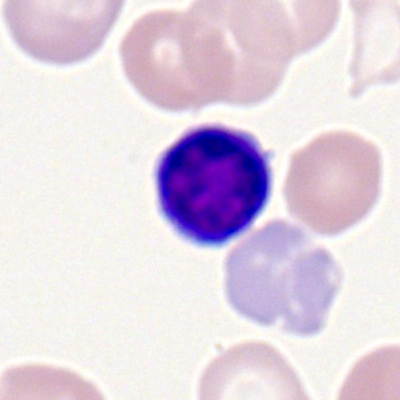
Cell at the center identified as a typical lymphocyte.